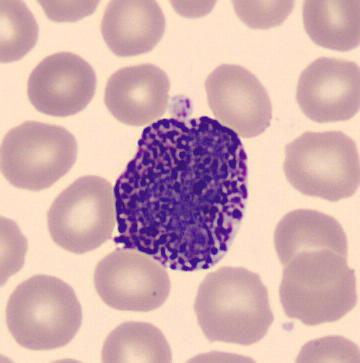 Specimen: peripheral blood film.
Morphological class: basophil.
Lineage: myeloid.

CellaVision DM96.